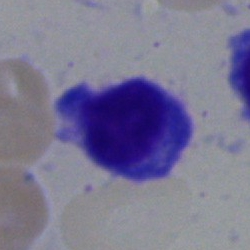The cell is plasmacyte.